Bone marrow smear.
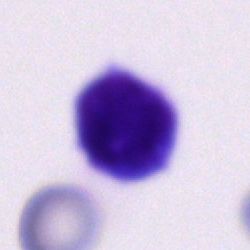 This is an unidentifiable cell.